Bone marrow smear:
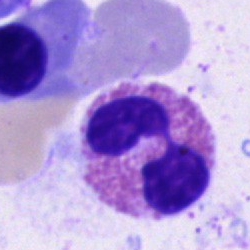 Q: What cell is this?
A: An eosinophil.